Bone marrow aspirate smear — 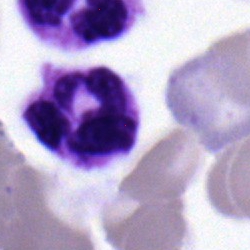 Cell: polymorphonuclear neutrophil.